Bone marrow smear; May-Grünwald-Giemsa stain: 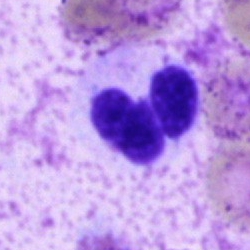

Morphology consistent with a neutrophil (segmented).